Bone marrow smear
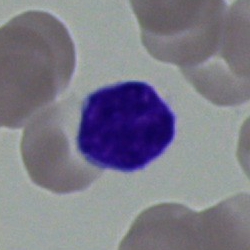Classification: lymphocyte.